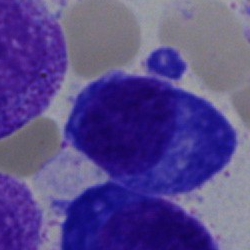
{"cell_type": "plasma cell", "lineage": "lymphoid"}